Bone marrow aspirate smear:
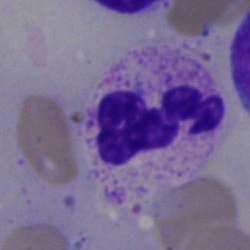

Neutrophil (segmented).